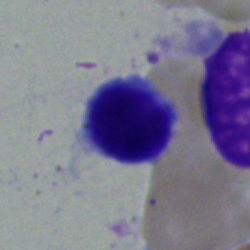 Lymphocyte.